Peripheral blood smear — 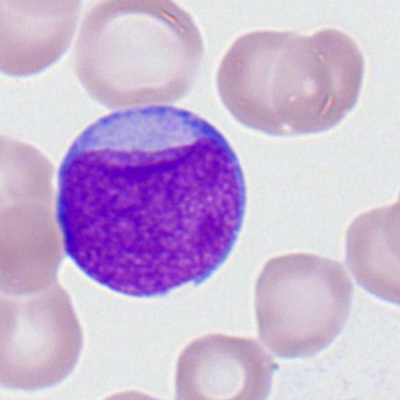
A myeloblast.